Bone marrow smear
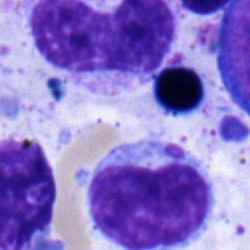The morphological class is metamyelocyte.